Image size 400×400; peripheral blood smear.
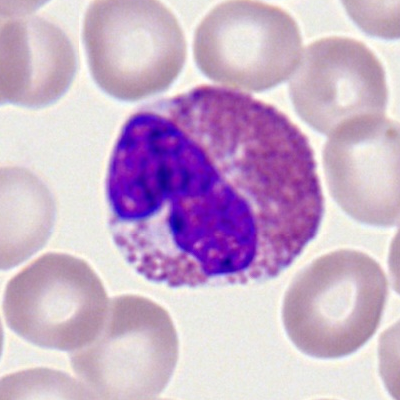Q: Identify the cell.
A: Eosinophilic granulocyte.